40× oil immersion · bone marrow smear · single-cell crop:
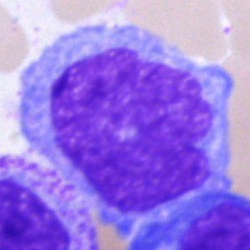 Morphology → blast.